250×250 px; May-Grünwald-Giemsa stain; bone marrow smear — 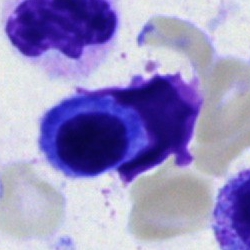

The cell type is lymphocyte.